May-Grünwald-Giemsa stain · bone marrow smear · image size 250×250:
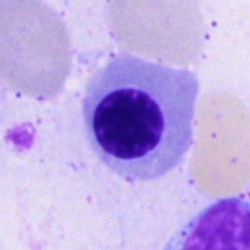
Q: What is the morphological classification of this cell?
A: This is a nucleated red blood cell.